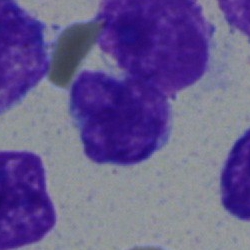 Specimen: bone marrow smear.
Morphological class: lymphocyte.
Lineage: lymphoid.